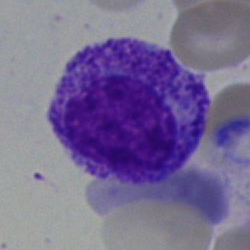

Bone marrow aspirate smear, cell at the center — myelocyte.